Bone marrow aspirate smear. Cropped around one cell — 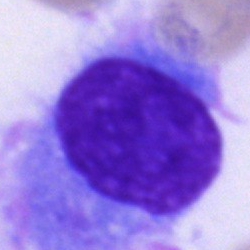Q: Identify the cell.
A: A plasmacyte.